Bone marrow smear; MGG-stained: 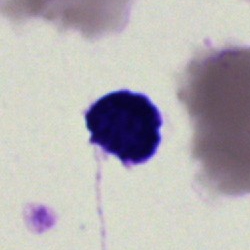Morphological class: artifact.